Bone marrow aspirate smear: 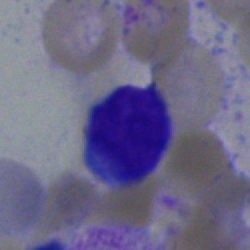Specimen: bone marrow aspirate smear.
Classification: lymphocyte.
Lineage: lymphoid.